Cell of interest centered in the field; bone marrow aspirate smear:
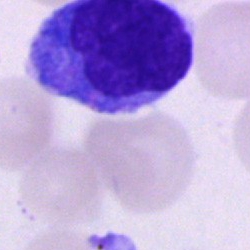

Specimen: bone marrow aspirate smear.
Classification: monocyte.
Lineage: myeloid.